Bone marrow smear.
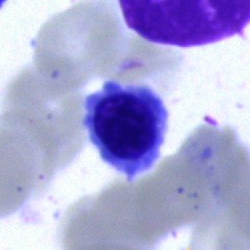
The cell is nucleated red blood cell.